Bone marrow aspirate smear:
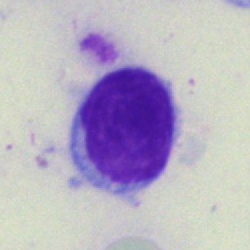
This is a lymphocyte.